250×250; bone marrow smear: 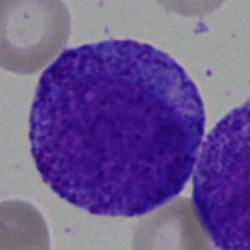
Showing a promyelocyte.